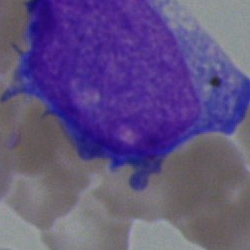

Impression — blast cell.